360×363. Peripheral blood smear — 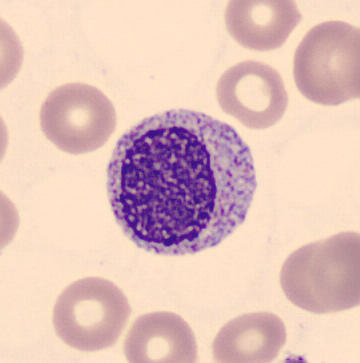Showing a myelocyte.